Bone marrow smear.
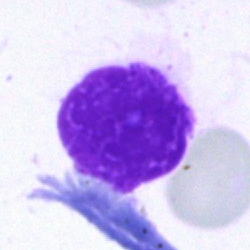 Specimen: bone marrow smear.
Cell type: artifact.